Field centered on one cell; bone marrow smear: 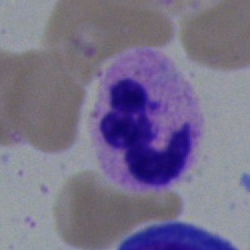 Morphology consistent with a polymorphonuclear neutrophil.